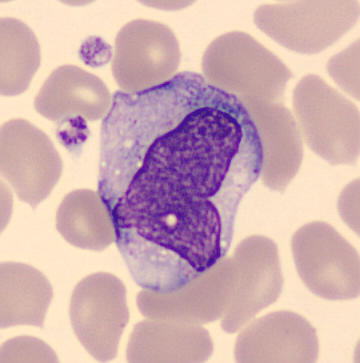

Acquisition: Peripheral blood smear. Field centered on one cell. 360×363.
Morphology consistent with a monocyte.